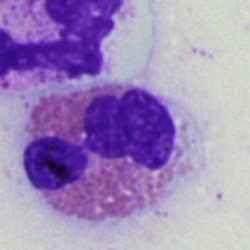
Q: What type of cell is this?
A: This is an eosinophilic granulocyte.